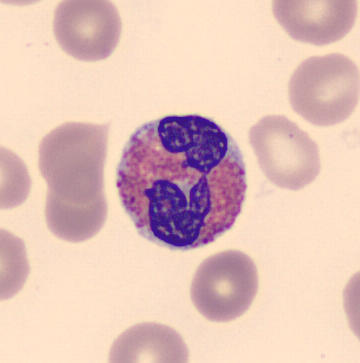 The morphological class is eosinophil.

Preparation: Peripheral blood film.